Bone marrow smear · 250×250 px: 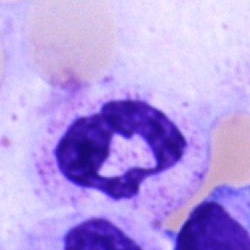

Specimen: bone marrow aspirate smear.
Cell type: segmented neutrophil.